Bone marrow smear.
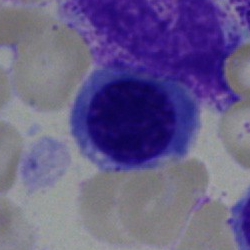 Q: What type of cell is this?
A: It is an erythroblast.